Bone marrow smear; 250×250; cell of interest centered in the field:
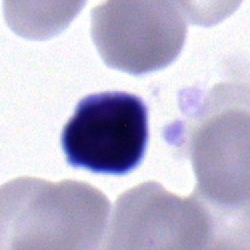This is a lymphocyte.